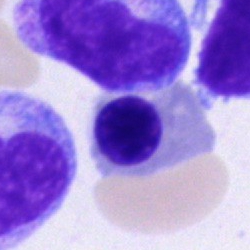 Q: Identify the cell.
A: It is an erythroblast.